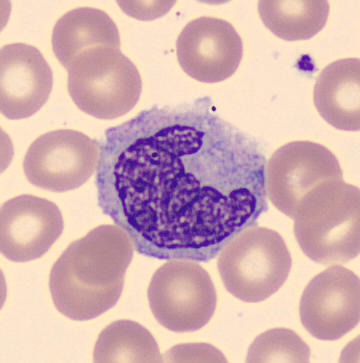 Identified as a monocyte.

Preparation: CellaVision DM96; 360×363 px; peripheral blood smear.